Bone marrow smear; 250×250 px; May-Grünwald-Giemsa/Pappenheim stain
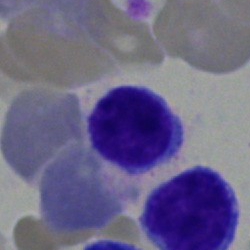

Morphology — lymphocyte.